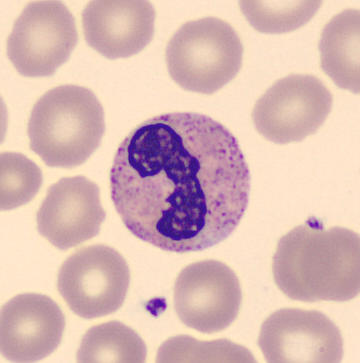

The cell type is stab cell. Image: Single-cell crop · peripheral blood smear.